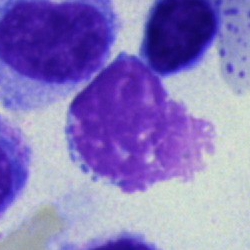Cell type — artifact.